Bone marrow smear.
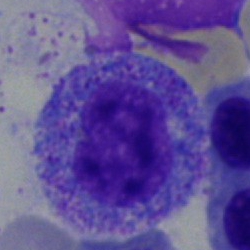
Q: Which cell type is shown here?
A: It is a progranulocyte.